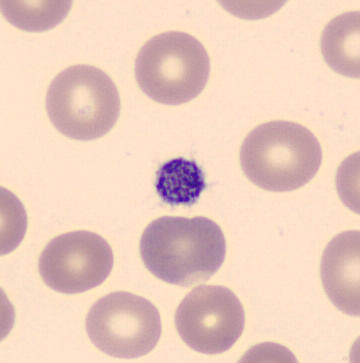 Q: What is shown here?
A: This is a platelet (thrombocyte). Automated cell imaging (CellaVision DM96) · peripheral blood smear · May Grünwald-Giemsa stain.